Image size 250×250 · bone marrow aspirate smear
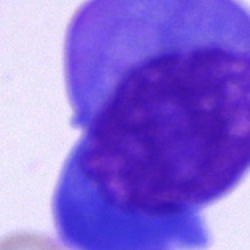{"cell_type": "plasmacyte", "lineage": "lymphoid"}